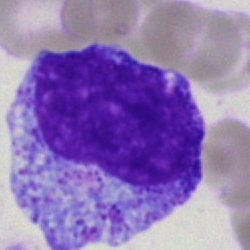
Showing a promyelocyte.